Brightfield, 40× oil-immersion objective · bone marrow aspirate smear.
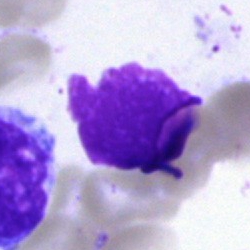

This is an artefact.